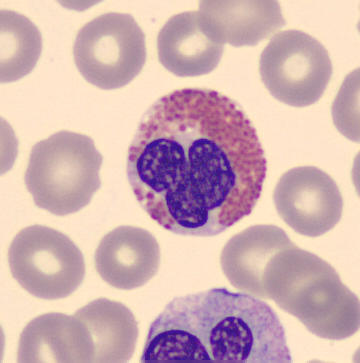Specimen: peripheral blood film.
Cell type: eosinophilic granulocyte.
Lineage: myeloid.